Bone marrow smear · May-Grünwald-Giemsa/Pappenheim stain:
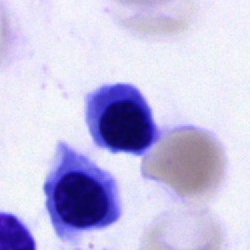

Q: What is the morphological classification of this cell?
A: It is a nucleated red cell.